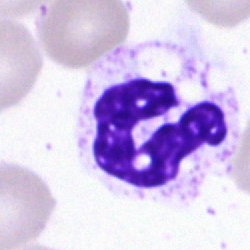 {"cell_type": "polymorphonuclear neutrophil"}